Bone marrow aspirate smear — 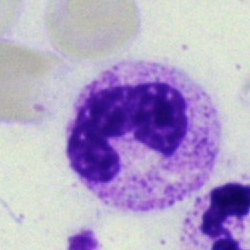 Q: What cell is this?
A: This is a polymorphonuclear neutrophil.